MGG-stained; single-cell crop; bone marrow aspirate smear.
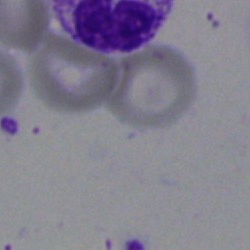Specimen: bone marrow smear.
Morphological class: unidentifiable cell.